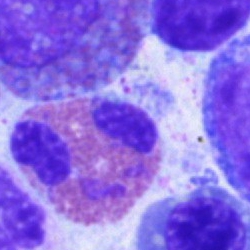
Showing an eosinophil.